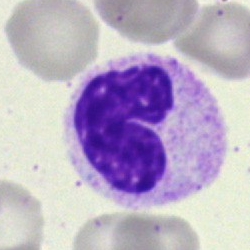
Cell — neutrophil (band).